Bone marrow smear
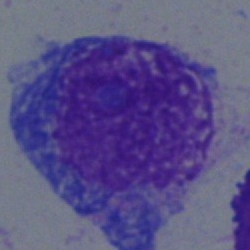Q: What is the morphological classification of this cell?
A: A blast cell.